100× oil immersion; peripheral blood film; Romanowsky-type stain
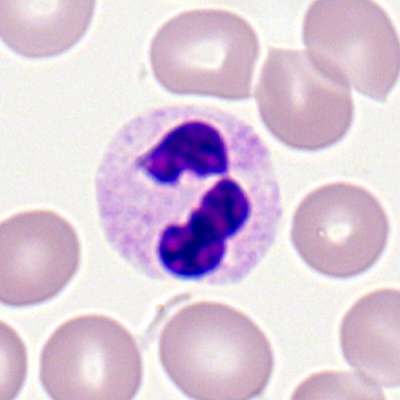

Morphology — polymorphonuclear neutrophil.